Bone marrow aspirate smear. Image size 250×250: 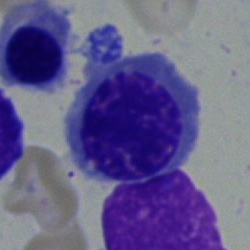Cell — nucleated red blood cell.